Bone marrow aspirate smear; 40× oil immersion.
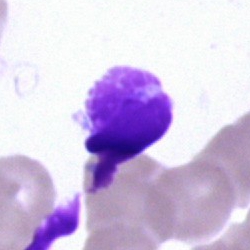Artefact.